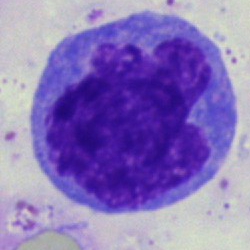 Morphology → monocyte.